Cell of interest centered in the field · brightfield microscopy, 40× oil immersion · bone marrow smear: 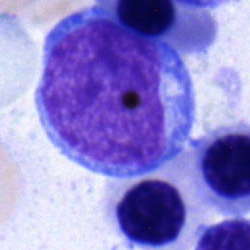Morphology → blast.